Bone marrow aspirate smear
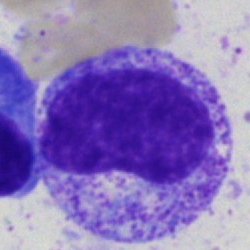This is a myelocyte.